May-Grünwald-Giemsa/Pappenheim stain. Bone marrow smear — 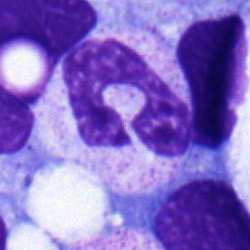
Specimen: bone marrow aspirate smear.
Cell type: band-form neutrophil.